Bone marrow smear · 40× oil immersion · Pappenheim-stained
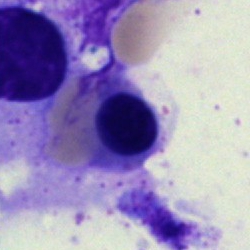 Q: What type of cell is this?
A: This is an erythroblast.